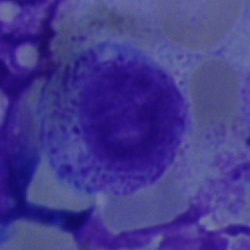

Cell = myelocyte.